Bone marrow aspirate smear. MGG-stained:
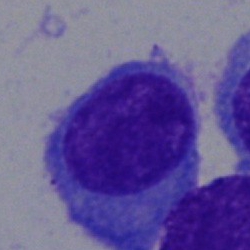

Showing a plasma cell.